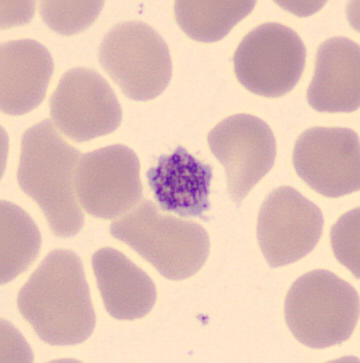

Acquisition: Peripheral blood smear.
Q: What is shown here?
A: Platelet.